Bone marrow smear: 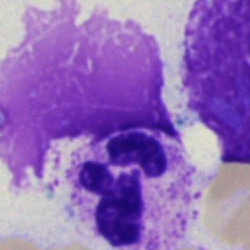
Polymorphonuclear neutrophil.